Bone marrow aspirate smear · May-Grünwald-Giemsa/Pappenheim stain — 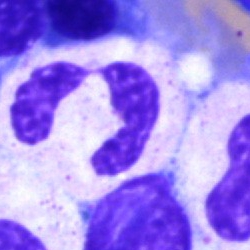Q: What is the morphological classification of this cell?
A: A polymorphonuclear neutrophil.